Bone marrow smear · field centered on one cell:
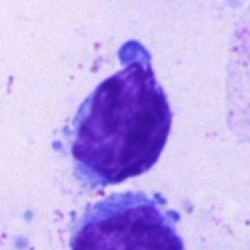 Cell at the center identified as a lymphocyte.